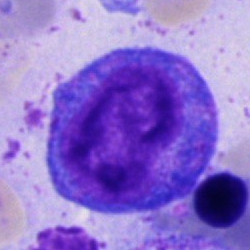Bone marrow aspirate smear, cell at the center — promyelocyte.